Cell of interest centered in the field; 250 by 250 pixels; bone marrow smear.
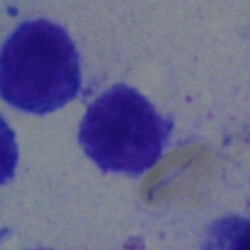Q: Identify the cell.
A: This is a lymphocyte.